Image size 250×250; cell of interest centered in the field; bone marrow smear: 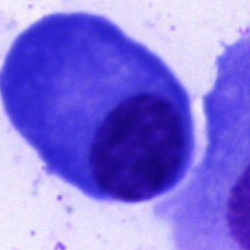

{"cell_type": "plasmacyte", "lineage": "lymphoid"}